Bone marrow aspirate smear; brightfield, 40× oil-immersion objective; MGG-stained:
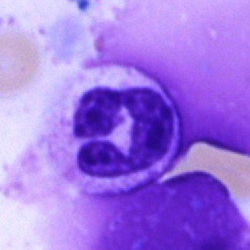
This is a neutrophil (segmented).